250×250 px. Bone marrow smear. 40× oil immersion
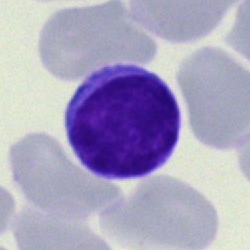Impression — lymphocyte.